Bone marrow aspirate smear.
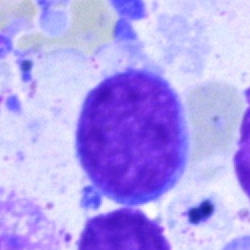Impression — blast cell.